Bone marrow aspirate smear: 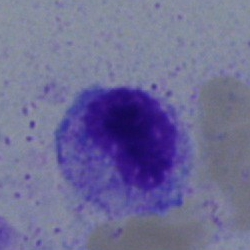 Showing a myelocyte.